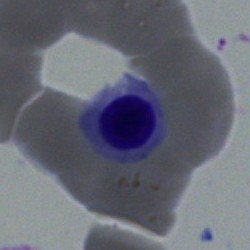 Cell: basophilic granulocyte.